Bone marrow aspirate smear. Cropped around one cell. 40× objective, oil immersion.
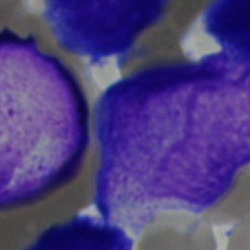

Q: What is the morphological classification of this cell?
A: Blast.